Brightfield microscopy, 40× oil immersion. Bone marrow smear:
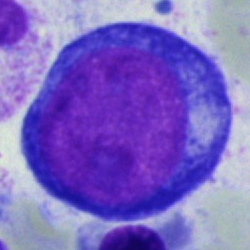 {"cell_type": "proerythroblast"}